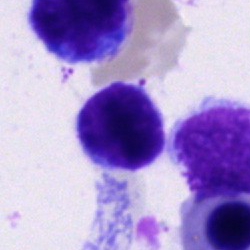

The cell shown is a lymphocyte.